Bone marrow smear. MGG-stained. 250×250 px:
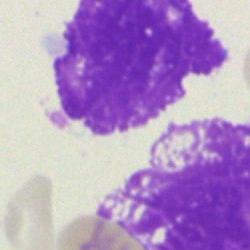Morphology consistent with an artifact.